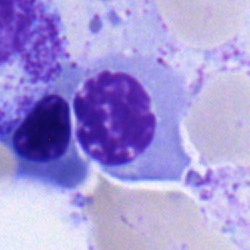The classification is erythroblast.